Bone marrow aspirate smear: 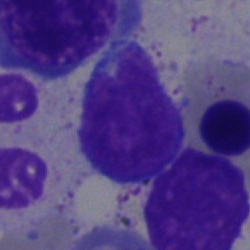

{"cell_type": "lymphocyte", "lineage": "lymphoid"}